40× objective, oil immersion. Bone marrow smear:
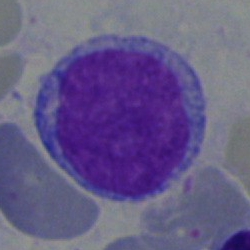

Q: Identify the cell.
A: A blast.